MGG-stained. Cell of interest centered in the field. Bone marrow smear:
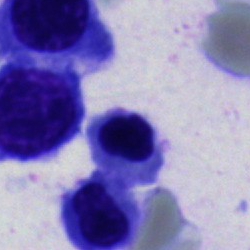
A nucleated red blood cell.